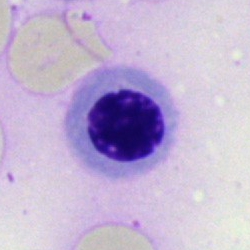
A nucleated red cell.